Bone marrow aspirate smear: 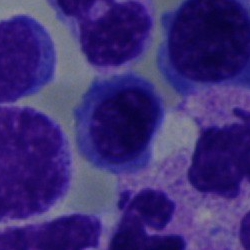Normoblast.